Image size 250×250; bone marrow smear.
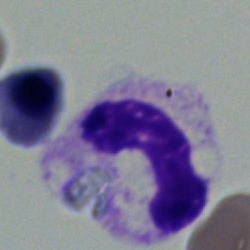 Specimen: bone marrow aspirate smear.
Cell type: polymorphonuclear neutrophil.